Bone marrow smear — 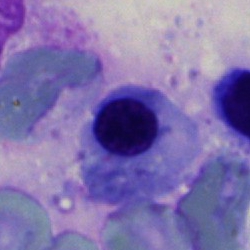This is a normoblast.